Field centered on one cell; bone marrow aspirate smear:
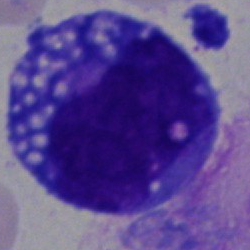Q: What is shown here?
A: This is a blast.